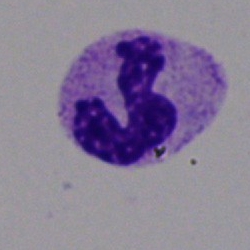
Showing a polymorphonuclear neutrophil.